Bone marrow aspirate smear
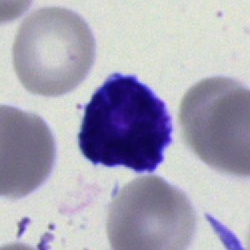
Morphology → blast cell.